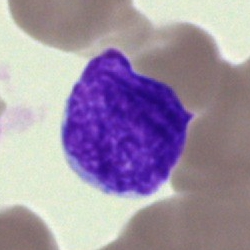
Morphological class: lymphocyte.